Bone marrow aspirate smear.
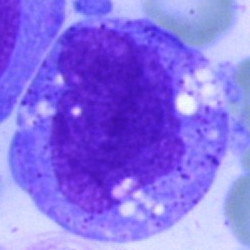 Specimen: bone marrow aspirate smear.
Cell type: blast.